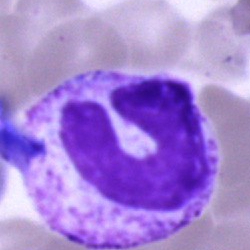
Single-cell crop from a bone marrow smear: stab cell.